Bone marrow smear.
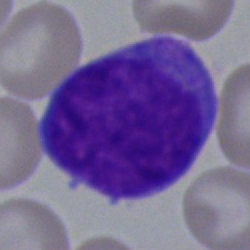
Cell type: blast.